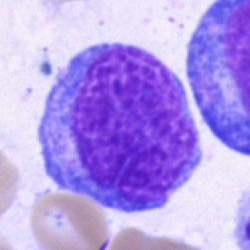Specimen: bone marrow smear.
Classification: blast cell.